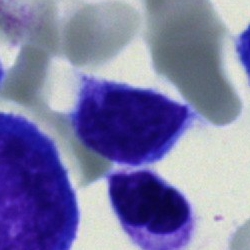

Cell — lymphocyte.